Bone marrow aspirate smear; cropped around one cell: 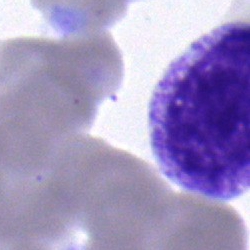

This is a myelocyte.